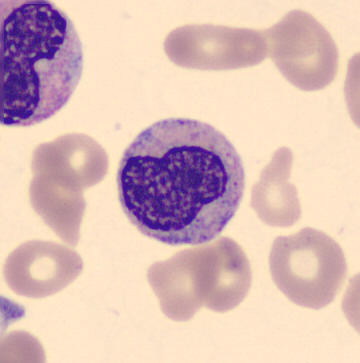 Peripheral blood film · cell of interest centered in the field · 360×363. Identified as a metamyelocyte.